Bone marrow smear.
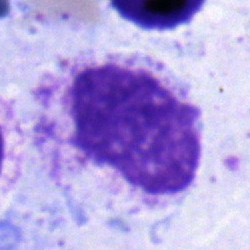Morphology — myelocyte.